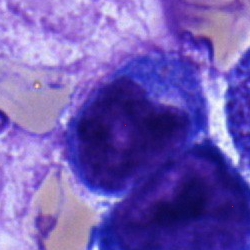
{"cell_type": "proerythroblast", "lineage": "erythroid"}